Bone marrow smear; May-Grünwald-Giemsa stain; image size 250×250:
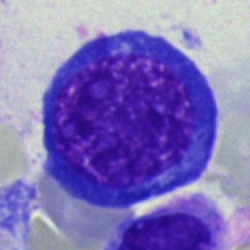

Impression — normoblast.